400×400. Peripheral blood smear. 100× oil immersion, 14.14 px/µm: 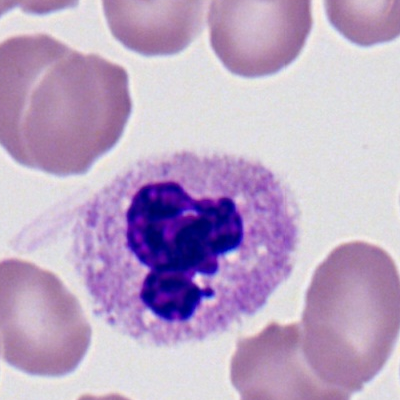Q: Which cell type is shown here?
A: Neutrophil (segmented).